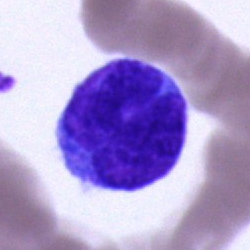 Morphology → blast.